40× oil immersion · cell of interest centered in the field · bone marrow smear — 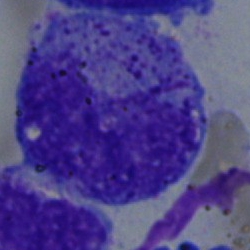
Metamyelocyte.